Peripheral blood film:
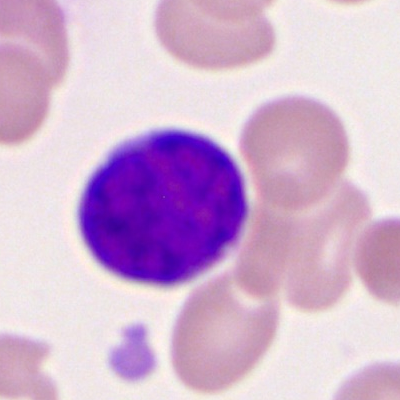

The classification is myeloid blast.